Bone marrow aspirate smear; 250×250; brightfield, 40× oil-immersion objective.
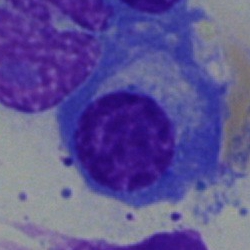

The classification is plasmacyte.